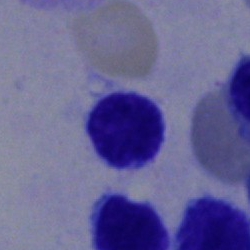

Morphological class: lymphocyte.